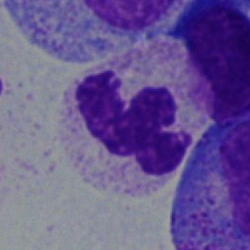

{"cell_type": "polymorphonuclear neutrophil"}